Bone marrow aspirate smear. Brightfield microscopy, 40× oil immersion: 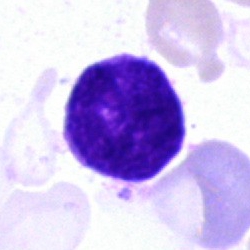The classification is blast.